Bone marrow smear:
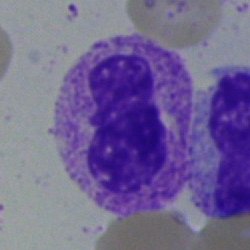Morphology consistent with a neutrophil (band).